Peripheral blood smear · Romanowsky-stained · 400 by 400 pixels:
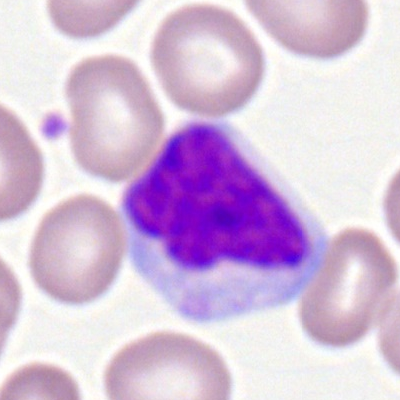

Morphological class = lymphocyte.